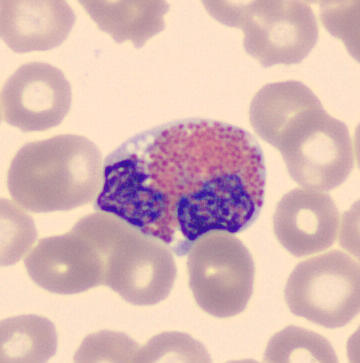Impression → eosinophilic granulocyte.